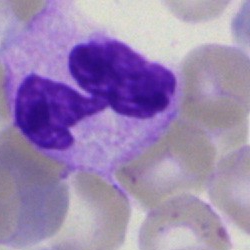 {"cell_type": "neutrophil (segmented)", "lineage": "myeloid"}